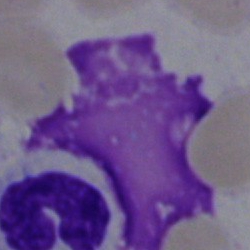 The cell shown is an artifact.